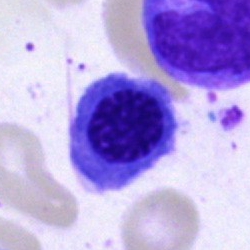Bone marrow aspirate smear, cell at the center — nucleated red blood cell.